May-Grünwald-Giemsa/Pappenheim stain · bone marrow aspirate smear — 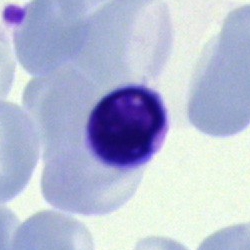

Showing an artefact.